Bone marrow aspirate smear
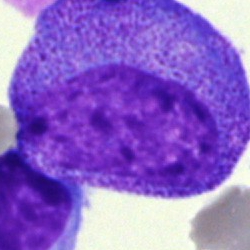
Morphological class: myelocyte.